Bone marrow smear: 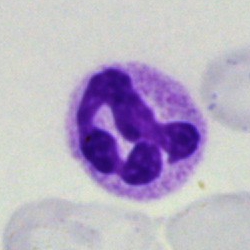The morphological class is polymorphonuclear neutrophil.